May-Grünwald-Giemsa/Pappenheim stain; bone marrow aspirate smear.
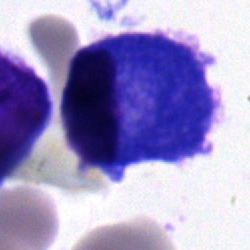

Morphology → plasma cell.